Bone marrow smear — 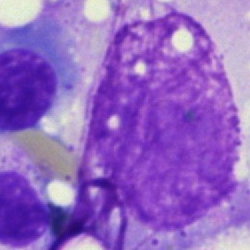

Cell at the center identified as an artifact.